Bone marrow aspirate smear; brightfield, 40× oil-immersion objective; MGG-stained — 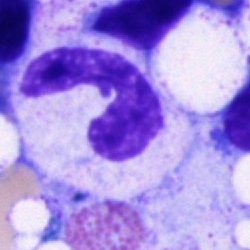
A neutrophil (band).